Bone marrow smear — 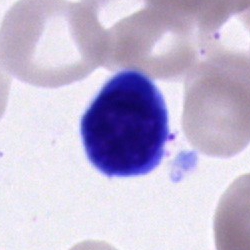

Specimen: bone marrow aspirate smear.
Cell: lymphocyte.
Lineage: lymphoid.